40× oil immersion. Bone marrow smear — 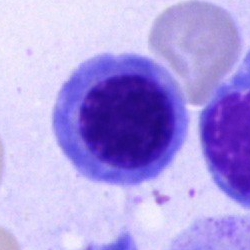

Specimen: bone marrow smear.
Cell type: nucleated red blood cell.